May-Grünwald-Giemsa stain; cell of interest centered in the field; bone marrow smear — 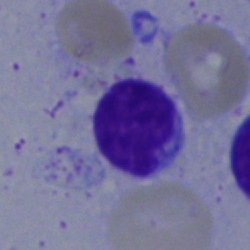

Cell: lymphocyte.